Romanowsky stain; image size 400×400; peripheral blood film — 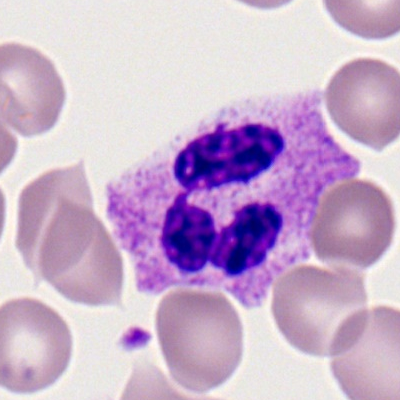The cell shown is a segmented neutrophil.